Bone marrow smear; brightfield microscopy, 40× oil immersion
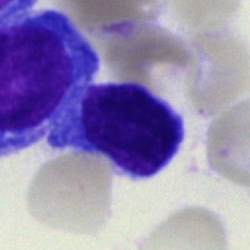
A lymphocyte.